Bone marrow smear.
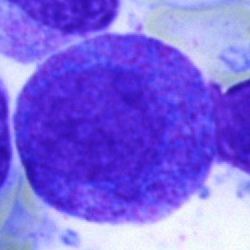

Cell at the center identified as a promyelocyte.